40× oil immersion; bone marrow smear; 250 by 250 pixels: 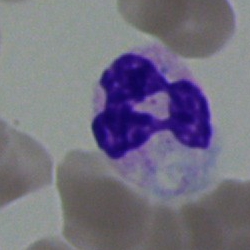 Cell — neutrophil (segmented).